Bone marrow smear. 40× objective, oil immersion. May-Grünwald-Giemsa stain: 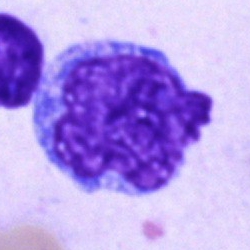
The morphological class is blast.